Single-cell crop; bone marrow aspirate smear; 40× objective, oil immersion — 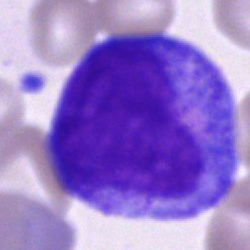
Impression → progranulocyte.